Bone marrow aspirate smear — 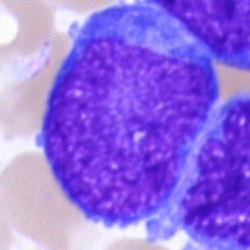Morphological class = blast.